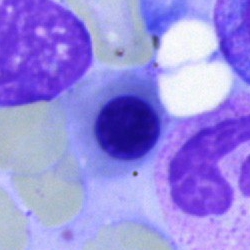

A nucleated red cell.